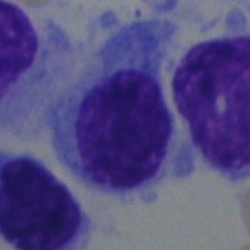Q: What type of cell is this?
A: Hairy cell.